May-Grünwald-Giemsa stain · bone marrow smear:
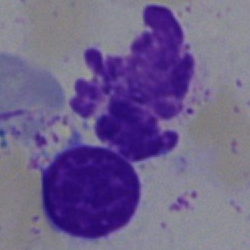 The cell shown is an artifact.